Field centered on one cell; bone marrow aspirate smear; image size 250×250.
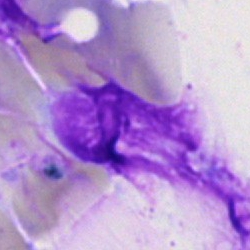
This is an artefact.